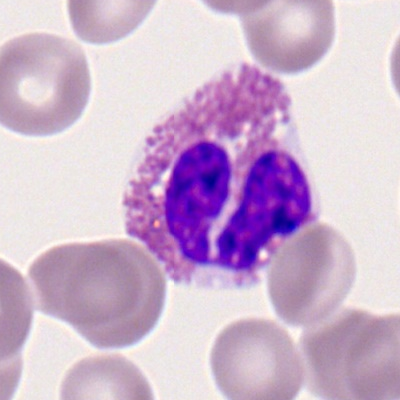Q: What cell is this?
A: An eosinophil.